Bone marrow smear. 250×250:
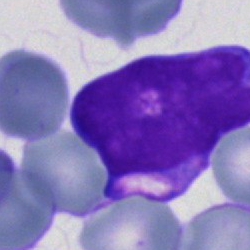Blast cell.